Bone marrow smear.
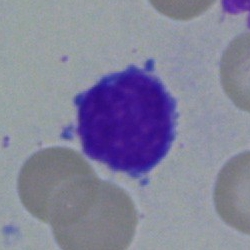Morphology → lymphocyte.